Bone marrow smear. Brightfield microscopy, 40× oil immersion.
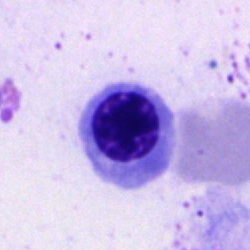Cell: erythroblast.